Bone marrow aspirate smear — 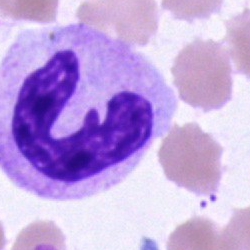 This is a stab cell.